Bone marrow smear
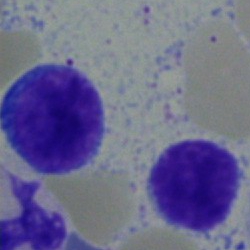 {"cell_type": "lymphocyte", "lineage": "lymphoid"}